May-Grünwald-Giemsa/Pappenheim stain · bone marrow smear:
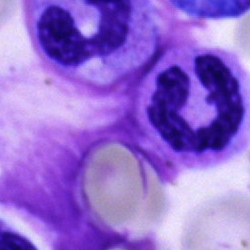
Segmented neutrophil.